250×250 px. Bone marrow aspirate smear: 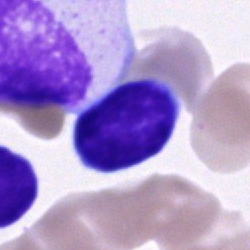
Morphological class: unidentifiable cell.